Bone marrow smear — 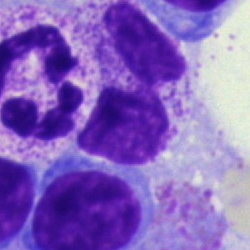

Classification = neutrophil (segmented).